Bone marrow aspirate smear:
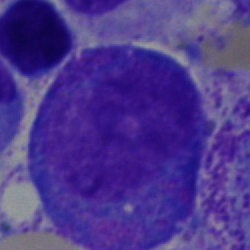Q: What type of cell is this?
A: Promyelocyte.